Bone marrow smear
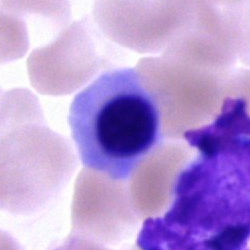 The cell shown is a normoblast.